Bone marrow smear.
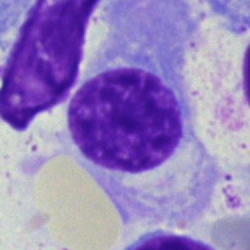Impression — plasmacyte.